Bone marrow smear
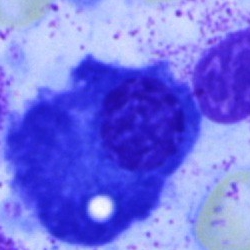Q: What is shown here?
A: This is a plasmacyte.